Bone marrow smear: 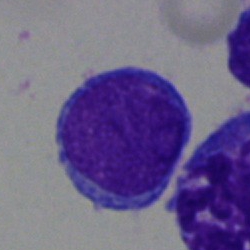

{"cell_type": "lymphocyte"}